Bone marrow aspirate smear.
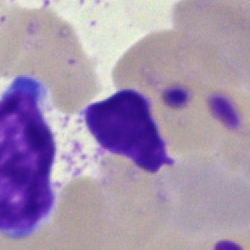

An unidentifiable cell.